Bone marrow smear: 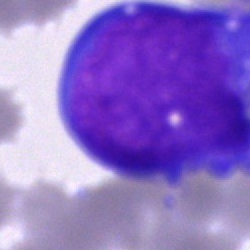
Cell at the center identified as a blast.